Bone marrow smear. 250 by 250 pixels. 40× oil immersion — 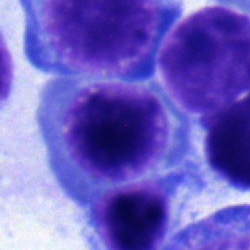{"cell_type": "nucleated red cell", "lineage": "erythroid"}